Bone marrow aspirate smear: 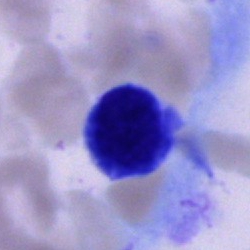Morphology consistent with an unidentifiable cell.